40× objective, oil immersion; bone marrow smear.
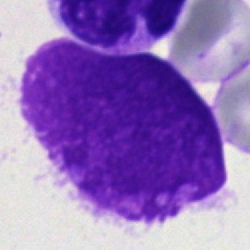Artifact.